May-Grünwald-Giemsa-stained · cell of interest centered in the field · peripheral blood film.
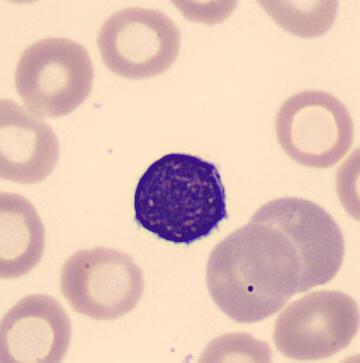
Specimen: peripheral blood film.
Morphological class: lymphocyte.
Lineage: lymphoid.